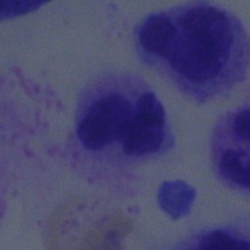

Specimen: bone marrow aspirate smear.
Classification: neutrophil (segmented).
Lineage: myeloid.